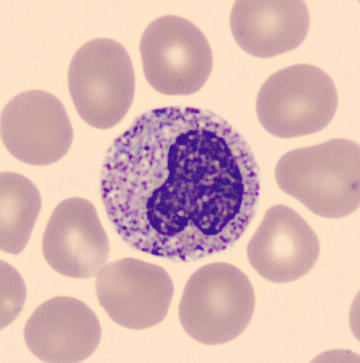Q: Which cell type is shown here?
A: A metamyelocyte. Image: Peripheral blood film; 360×363.